Bone marrow smear. Pappenheim-stained.
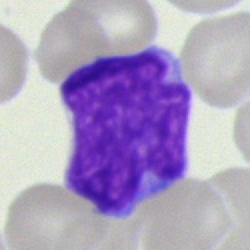 Specimen: bone marrow smear.
Classification: blast.